250×250 px; bone marrow aspirate smear; May-Grünwald-Giemsa stain: 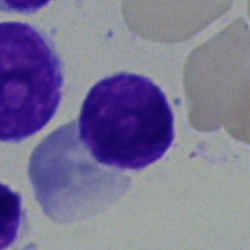 Cell at the center identified as a lymphocyte.